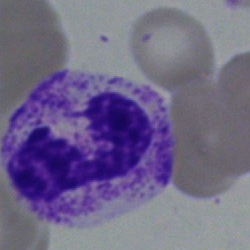

Bone marrow aspirate smear, cell at the center — polymorphonuclear neutrophil.